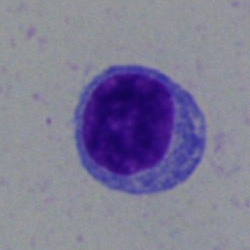 Bone marrow aspirate smear, cell at the center — lymphocyte.